Bone marrow smear · 40× oil immersion · single-cell crop: 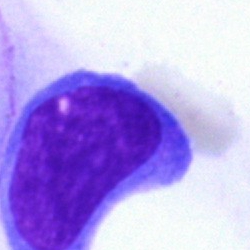 Morphology — blast.